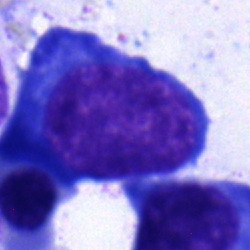

Single-cell crop from a bone marrow smear: proerythroblast.